Bone marrow aspirate smear · MGG-stained:
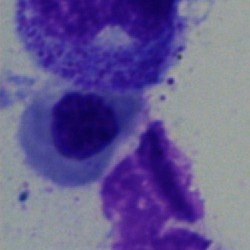 Morphology consistent with a nucleated red cell.